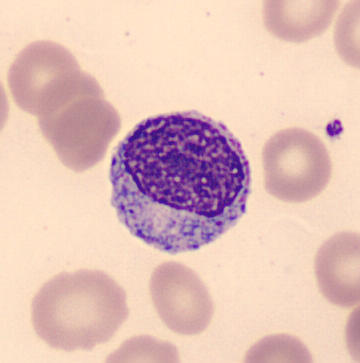Peripheral blood smear. May Grünwald-Giemsa stain. Automated cell imaging (CellaVision DM96).

Cell at the center identified as a myelocyte.